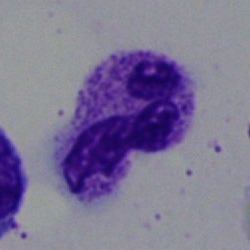

Q: What is shown here?
A: It is a polymorphonuclear neutrophil.